Bone marrow aspirate smear; 250 by 250 pixels — 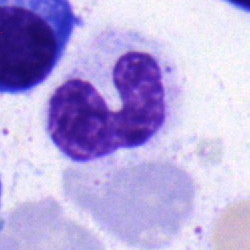Morphology consistent with a stab cell.